Peripheral blood film — 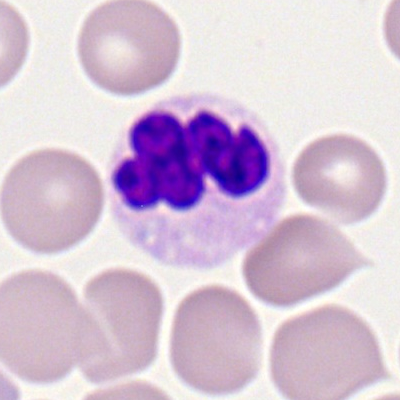

Specimen: peripheral blood smear.
Cell type: segmented neutrophil.
Lineage: myeloid.